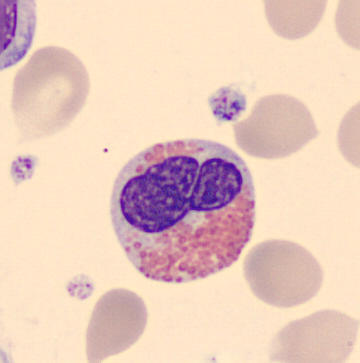
Preparation: Peripheral blood smear. Morphology — eosinophil.